Bone marrow smear
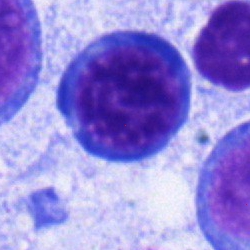
Showing a nucleated red cell.